Peripheral blood film: 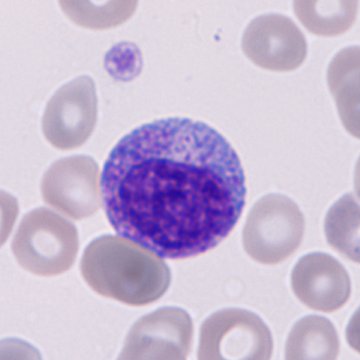
Cell at the center identified as an immature granulocyte.